Peripheral blood smear · 100× oil immersion:
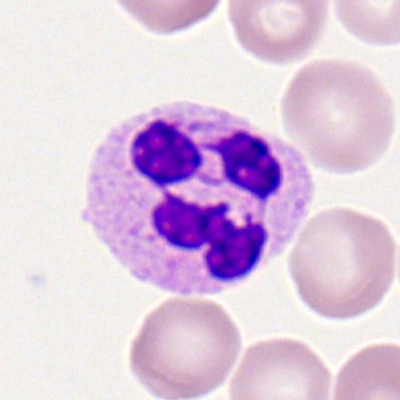The cell is neutrophil (segmented).